Bone marrow aspirate smear
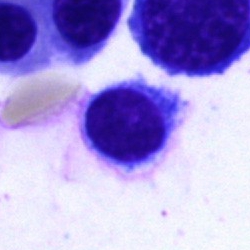 Lymphocyte.